Bone marrow aspirate smear:
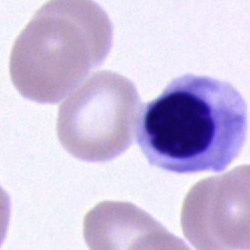
A nucleated red cell.